Bone marrow smear.
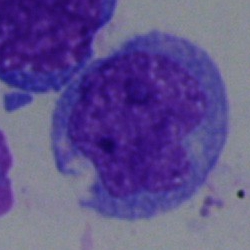Q: What is shown here?
A: A blast.